May-Grünwald-Giemsa stain · 250 by 250 pixels · bone marrow smear.
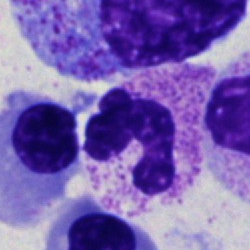 Specimen: bone marrow smear.
Morphological class: neutrophil (segmented).
Lineage: myeloid.